Bone marrow aspirate smear — 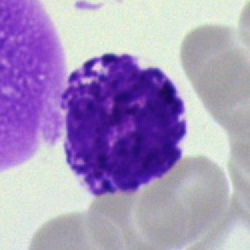The classification is basophil.